Pappenheim-stained; bone marrow smear.
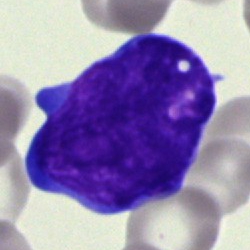
Blast cell.